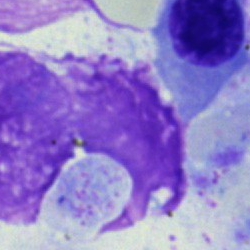

Q: What is shown here?
A: An artefact.